Bone marrow aspirate smear. Cell of interest centered in the field.
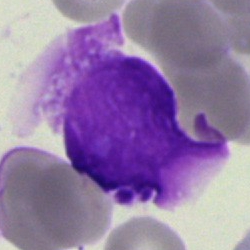Q: What is shown here?
A: This is an artefact.